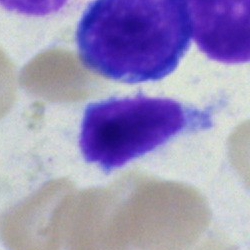Q: Identify the cell.
A: Lymphocyte.